Bone marrow smear: 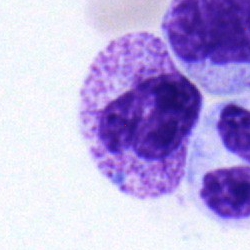Specimen: bone marrow aspirate smear.
Classification: band neutrophil.
Lineage: myeloid.